400×400. Peripheral blood smear — 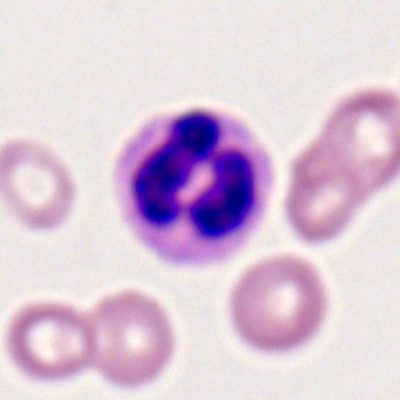Showing a polymorphonuclear neutrophil.